Bone marrow aspirate smear — 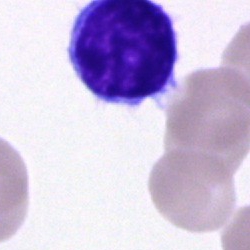Lymphocyte.